Bone marrow aspirate smear · May-Grünwald-Giemsa/Pappenheim stain
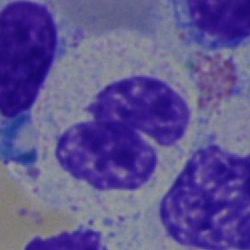Impression — segmented neutrophil.